Cropped around one cell · bone marrow smear
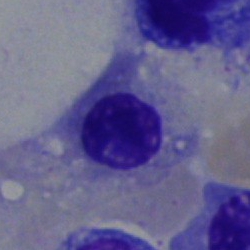 Morphology → erythroblast.